250×250 · bone marrow aspirate smear.
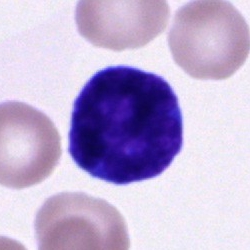

Unidentifiable cell.